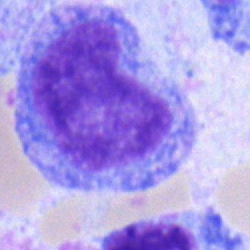 Morphological class: monocyte.